Bone marrow smear: 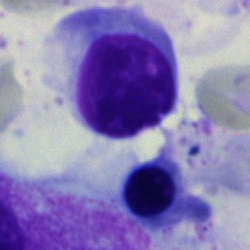Specimen: bone marrow smear.
Morphological class: lymphocyte.